Bone marrow smear — 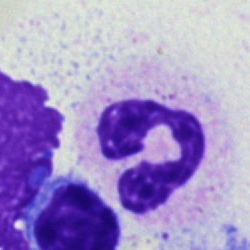

The cell shown is a segmented neutrophil.